Bone marrow aspirate smear; single-cell crop
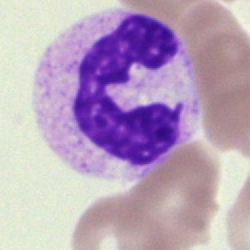A band neutrophil.